Bone marrow smear — 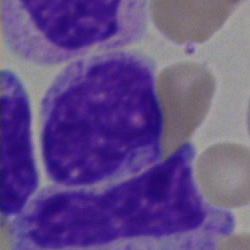Q: What is shown here?
A: An artifact.